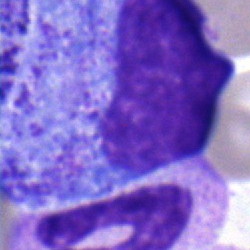
Bone marrow smear showing a progranulocyte.